Bone marrow aspirate smear. Field centered on one cell
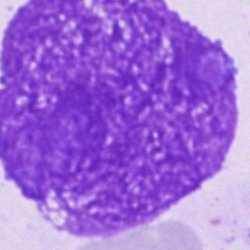
Cell at the center identified as an artefact.